Bone marrow aspirate smear · May-Grünwald-Giemsa/Pappenheim stain: 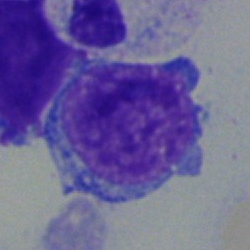Q: Which cell type is shown here?
A: It is a lymphocyte.